Bone marrow aspirate smear; cropped around one cell; brightfield, 40× oil-immersion objective:
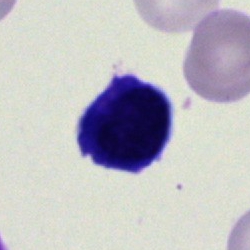Cell at the center identified as a lymphocyte.